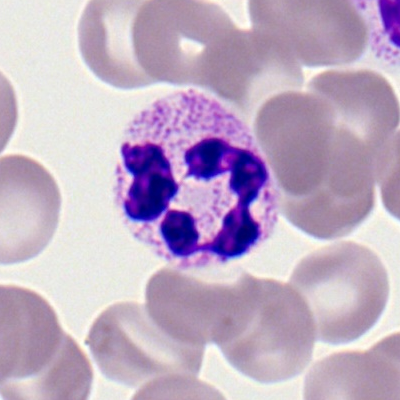

Q: Identify the cell.
A: This is a polymorphonuclear neutrophil.